Bone marrow smear
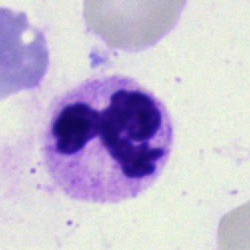 Showing a polymorphonuclear neutrophil.